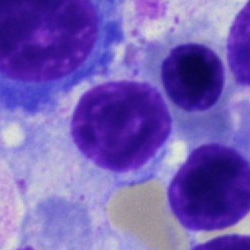
Morphological class — lymphocyte.